Bone marrow aspirate smear.
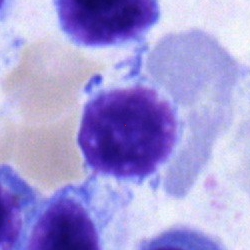
Morphology consistent with a lymphocyte.